Brightfield, 40× oil-immersion objective · bone marrow aspirate smear.
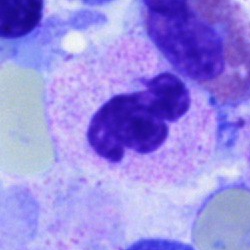Cell at the center identified as a neutrophil (segmented).